Bone marrow aspirate smear — 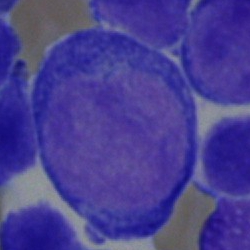Morphology → blast.